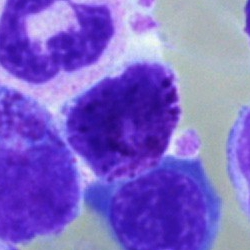 The cell type is basophilic granulocyte.